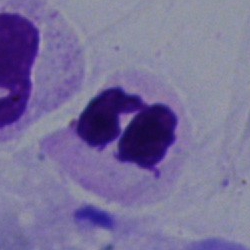
Impression — neutrophil (segmented).